Bone marrow smear · May-Grünwald-Giemsa/Pappenheim stain
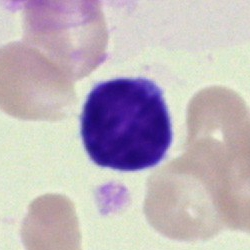 Impression — lymphocyte.